Field centered on one cell · bone marrow smear — 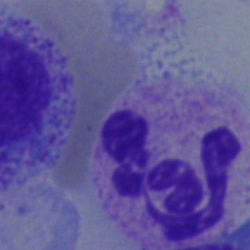
Morphology consistent with a neutrophil (segmented).